Bone marrow aspirate smear. 250×250 — 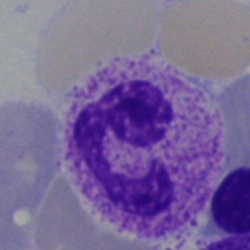A neutrophil (segmented).